40× oil immersion · bone marrow aspirate smear:
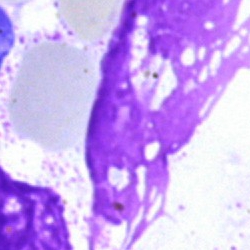

Classification = artifact.